Bone marrow smear.
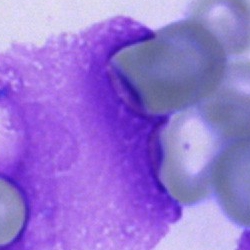

The cell is artefact.